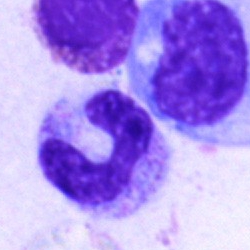 Specimen: bone marrow smear.
Cell: band neutrophil.